Bone marrow aspirate smear. 250×250 px: 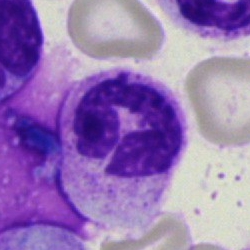 Q: Which cell type is shown here?
A: Neutrophil (segmented).